Bone marrow smear — 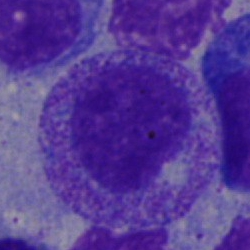
Morphology — myelocyte.